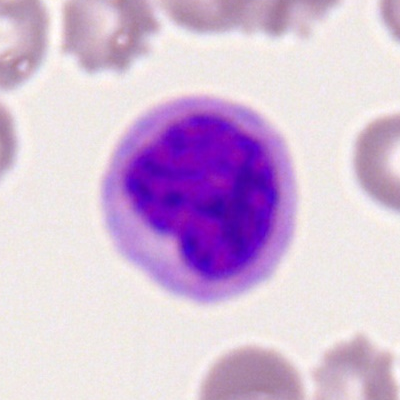Classification: monocyte.